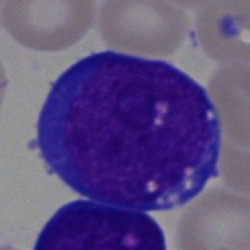

Specimen: bone marrow aspirate smear.
Classification: blast cell.